Brightfield microscopy, 40× oil immersion · bone marrow smear.
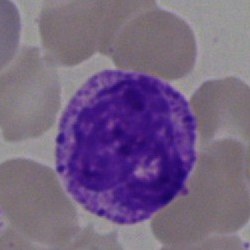 Cell — basophilic granulocyte.